Bone marrow aspirate smear: 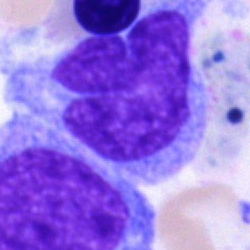

Q: What is the morphological classification of this cell?
A: A monocyte.